Single-cell crop; bone marrow smear.
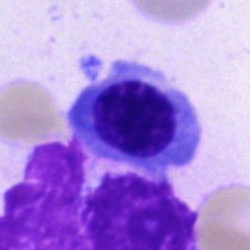Cell type — nucleated red blood cell.